Bone marrow smear.
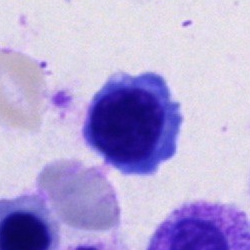
Q: What cell is this?
A: Nucleated red cell.